Bone marrow smear.
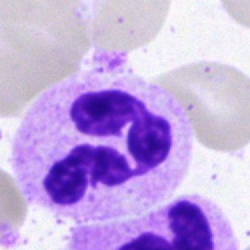

Cell: segmented neutrophil.